Peripheral blood smear: 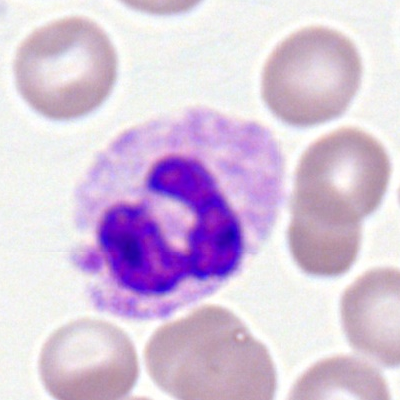

Specimen: peripheral blood film.
Classification: segmented neutrophil.